Peripheral blood smear; cell of interest centered in the field — 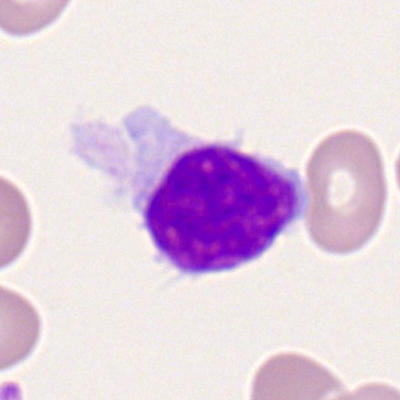
Specimen: peripheral blood smear.
Classification: lymphocyte.
Lineage: lymphoid.